Bone marrow smear
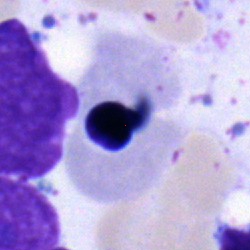

The classification is erythroblast.